Peripheral blood smear; brightfield, 100× oil-immersion objective:
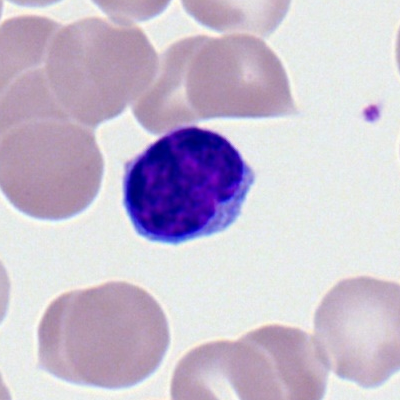 A typical lymphocyte.